Peripheral blood smear. 400×400 px. Single-cell crop.
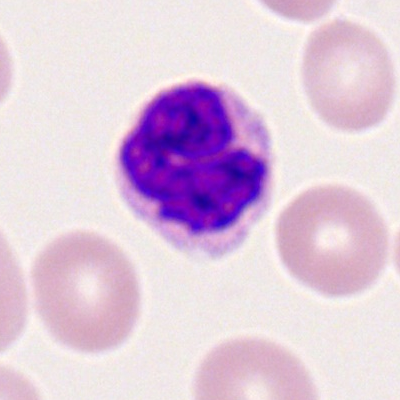
Showing a segmented neutrophil.